Bone marrow smear.
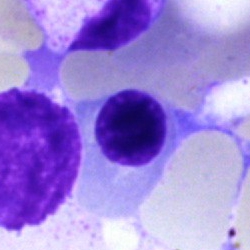

Nucleated red cell.